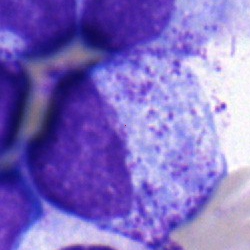
Bone marrow smear showing a progranulocyte.